Bone marrow smear.
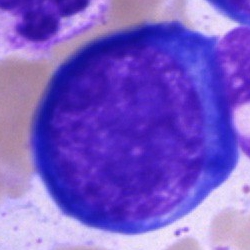 Cell type: proerythroblast.